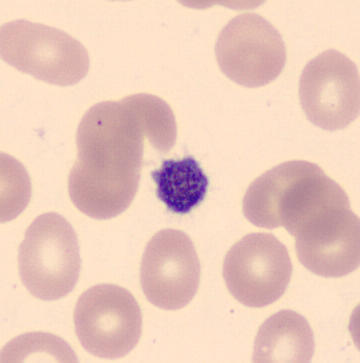
Classification — platelet.
360×363; peripheral blood smear.